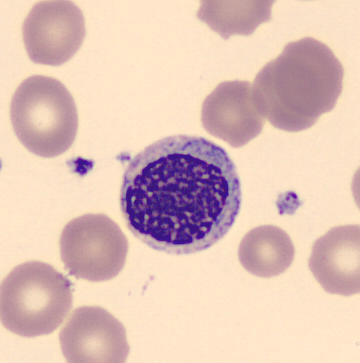
Acquisition: Peripheral blood smear.
Q: What is the morphological classification of this cell?
A: This is a myelocyte.